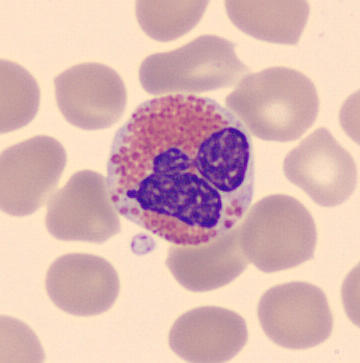

Image: May-Grünwald-Giemsa-stained · peripheral blood smear.
Identified as an eosinophilic granulocyte.